Romanowsky-stained; peripheral blood film — 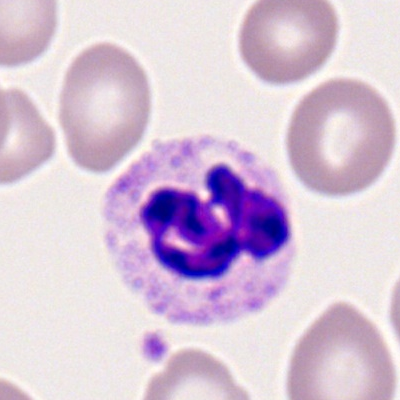 Showing a polymorphonuclear neutrophil.